Bone marrow smear. Field centered on one cell. Pappenheim-stained: 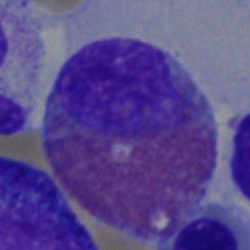 The cell shown is an eosinophil.